Bone marrow aspirate smear · brightfield microscopy, 40× oil immersion.
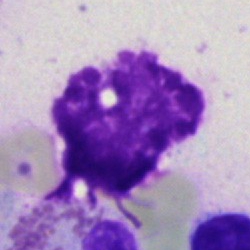Specimen: bone marrow smear.
Cell type: artefact.